Bone marrow aspirate smear; MGG-stained: 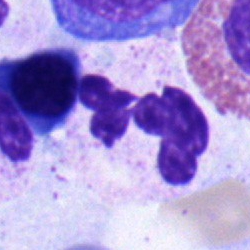The morphological class is segmented neutrophil.